May-Grünwald-Giemsa stain; bone marrow smear — 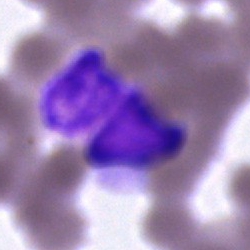

The cell type is artefact.